Brightfield microscopy, 40× oil immersion. Bone marrow smear.
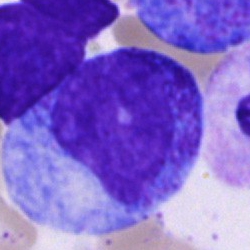{"cell_type": "promyelocyte"}